Bone marrow aspirate smear:
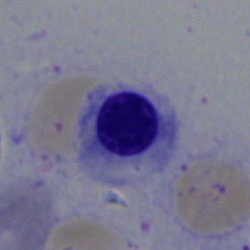

Q: What cell is this?
A: It is a normoblast.